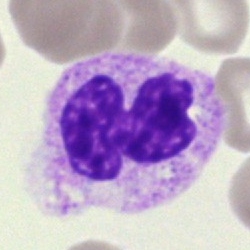

The cell is segmented neutrophil.